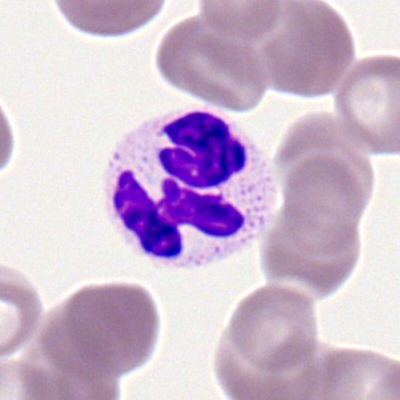 Q: What type of cell is this?
A: It is a polymorphonuclear neutrophil.